Bone marrow aspirate smear · MGG-stained:
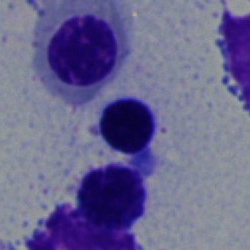
Cell type — nucleated red blood cell.